Bone marrow smear.
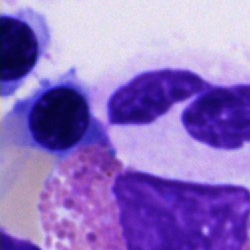
This is an unidentifiable cell.